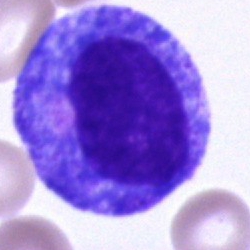

Classification = progranulocyte.